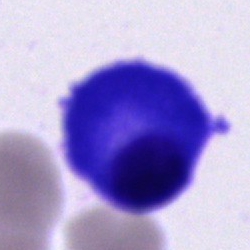Cell type: plasma cell.